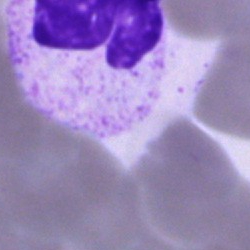
Classification — segmented neutrophil.